Bone marrow smear:
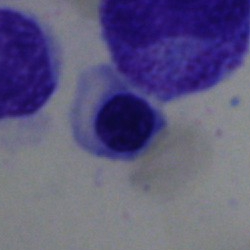
Q: What is the morphological classification of this cell?
A: A normoblast.